Peripheral blood smear; MGG stain.
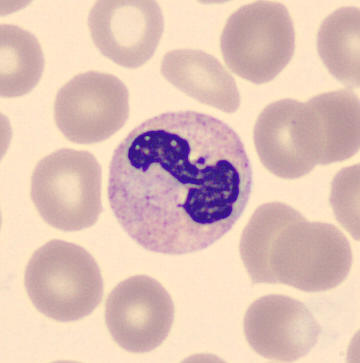 Q: What is the morphological classification of this cell?
A: Neutrophil (segmented).